May-Grünwald-Giemsa stain; cell of interest centered in the field; bone marrow aspirate smear
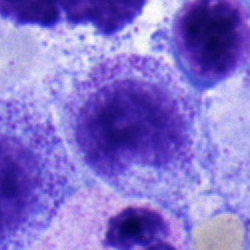
Q: What is shown here?
A: A myelocyte.